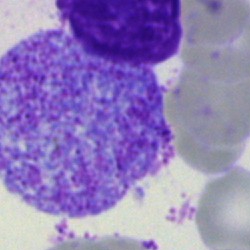
Morphological class — artifact.